Bone marrow smear
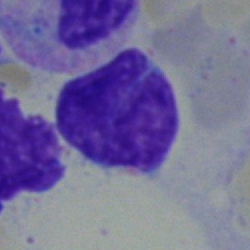

Morphology consistent with a lymphocyte.